Cell of interest centered in the field; brightfield, 40× oil-immersion objective; bone marrow aspirate smear
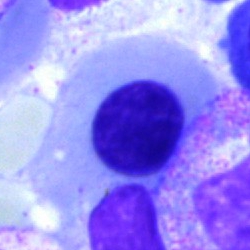 Specimen: bone marrow aspirate smear.
Classification: nucleated red cell.
Lineage: erythroid.